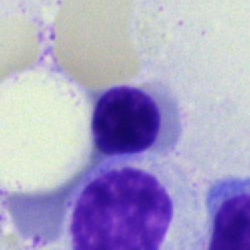

This is a nucleated red cell.